Bone marrow aspirate smear
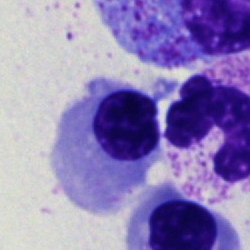
Impression — normoblast.